250×250 px. Bone marrow smear — 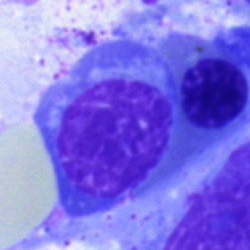 An erythroblast.